Romanowsky stain; 100× oil immersion; peripheral blood film: 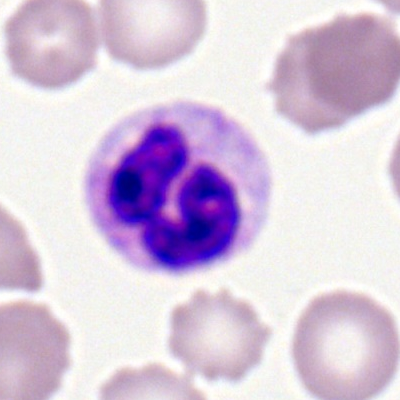

Q: What is shown here?
A: This is a neutrophil (segmented).